Bone marrow smear:
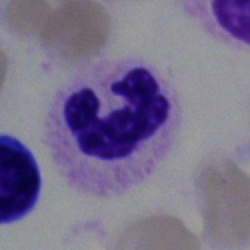The classification is polymorphonuclear neutrophil.